Bone marrow aspirate smear.
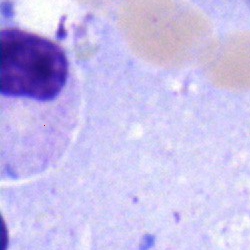

Specimen: bone marrow smear.
Morphological class: neutrophil (band).
Lineage: myeloid.